May-Grünwald-Giemsa/Pappenheim stain; bone marrow aspirate smear; 250 by 250 pixels.
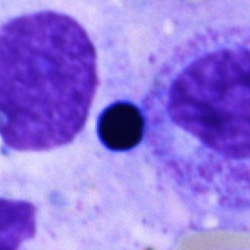
An artifact.